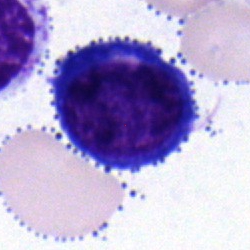
Normoblast.